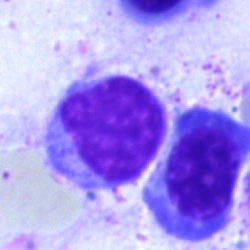

Single-cell crop from a bone marrow smear: lymphocyte.